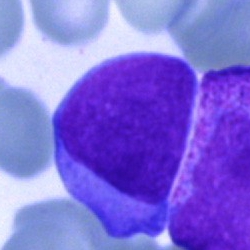
Morphological class = blast.